Cropped around one cell · bone marrow smear
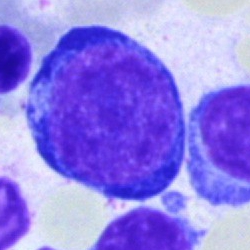
Q: What is the morphological classification of this cell?
A: It is a proerythroblast.